Image size 250×250 · bone marrow smear.
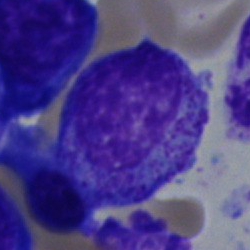 Cell type — myelocyte.